Bone marrow smear · 250×250 px
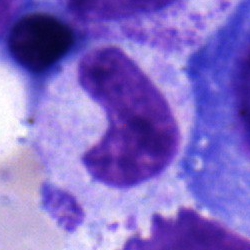

Stab cell.